Bone marrow smear: 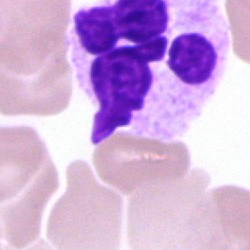

Q: What is the morphological classification of this cell?
A: A polymorphonuclear neutrophil.